Peripheral blood smear — 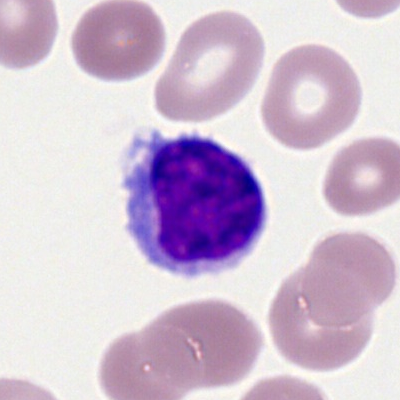
Morphology consistent with a lymphocyte.